MGG-stained; field centered on one cell; bone marrow smear: 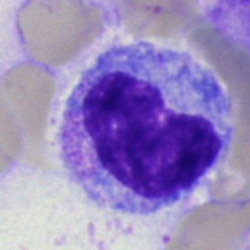 Q: What is shown here?
A: This is a progranulocyte.